Bone marrow aspirate smear · 250 by 250 pixels · brightfield microscopy, 40× oil immersion:
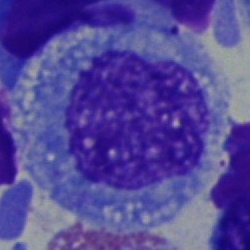Q: What is shown here?
A: Progranulocyte.